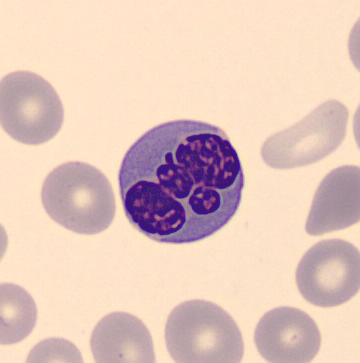Preparation: CellaVision DM96. Peripheral blood smear.
The classification is nucleated red cell.